Bone marrow smear:
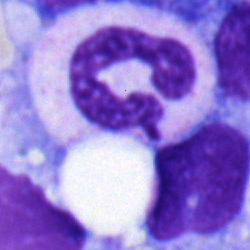 Q: Identify the cell.
A: It is a stab cell.